250 by 250 pixels · bone marrow smear · cropped around one cell:
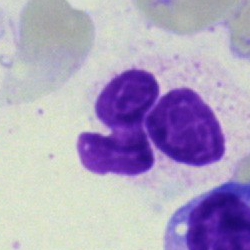Q: What is shown here?
A: This is an artefact.